Bone marrow aspirate smear — 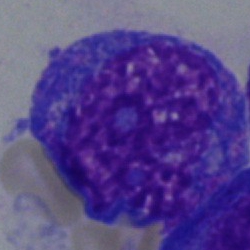{"cell_type": "progranulocyte", "lineage": "myeloid"}